Bone marrow smear.
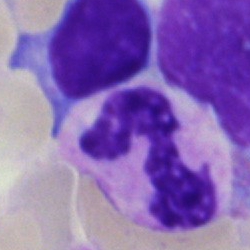
A neutrophil (segmented).